Bone marrow smear: 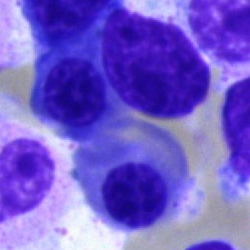

Cell type = nucleated red cell.